Single-cell crop. Brightfield microscopy, 40× oil immersion. Bone marrow smear.
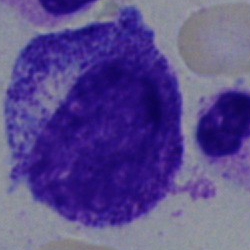This is a progranulocyte.